Cell of interest centered in the field; brightfield, 100× oil-immersion objective; peripheral blood smear
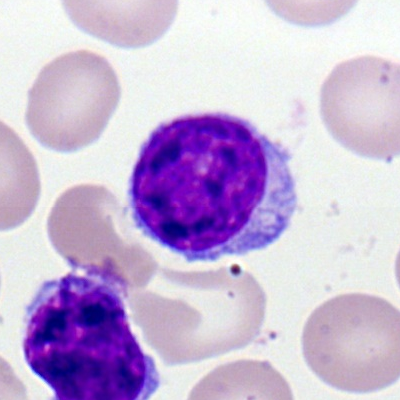

A typical lymphocyte.